Romanowsky stain. Peripheral blood film.
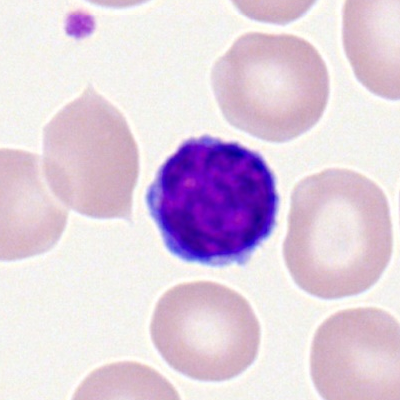
This is a typical lymphocyte.